Bone marrow aspirate smear; Pappenheim-stained — 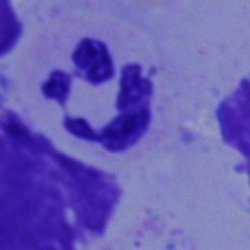
Cell type — polymorphonuclear neutrophil.